Bone marrow aspirate smear.
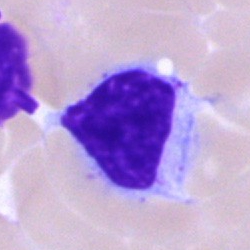
The classification is lymphocyte.